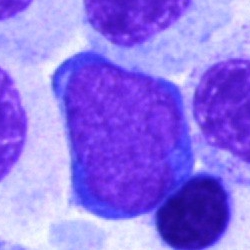Q: Identify the cell.
A: A blast.